Bone marrow aspirate smear:
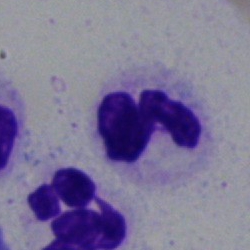

Cell: neutrophil (segmented).